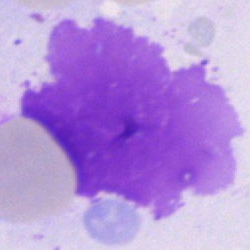
The cell type is artifact.